Peripheral blood film. 100× oil immersion — 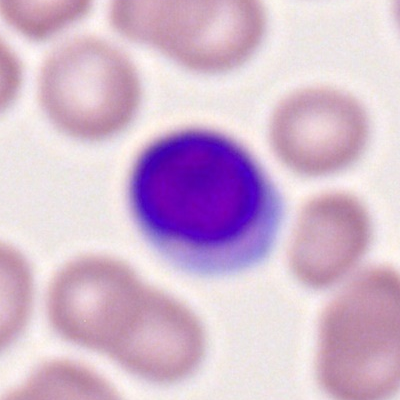
Morphological class — typical lymphocyte.